Bone marrow smear.
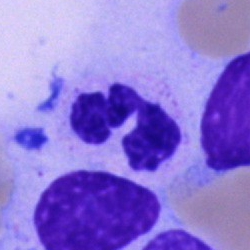Neutrophil (segmented).